Bone marrow aspirate smear — 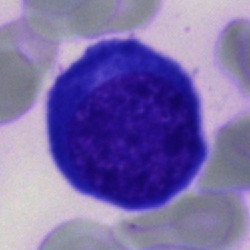Cell type: proerythroblast.